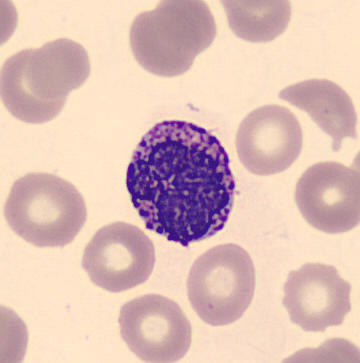 Morphological class: basophilic granulocyte.
Image: Peripheral blood smear.